Bone marrow aspirate smear; single-cell crop
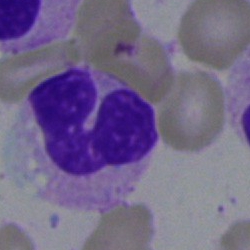

Q: Identify the cell.
A: Band neutrophil.